250×250 px; bone marrow smear; cell of interest centered in the field:
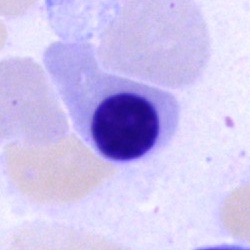This is an erythroblast.